Bone marrow aspirate smear:
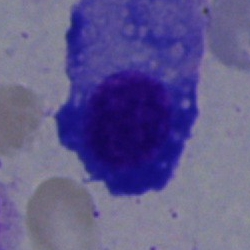Morphology consistent with a plasmacyte.